Bone marrow smear:
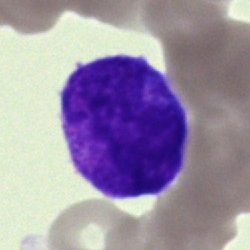 Specimen: bone marrow aspirate smear.
Classification: blast.